Bone marrow aspirate smear; 40× objective, oil immersion:
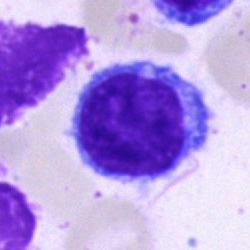
Specimen: bone marrow aspirate smear.
Cell: lymphocyte.
Lineage: lymphoid.